100× oil immersion · peripheral blood smear: 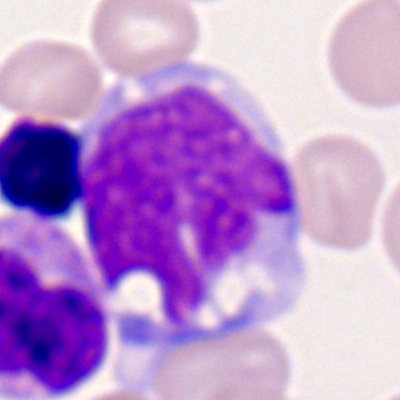

The cell shown is a monocyte.